Bone marrow aspirate smear:
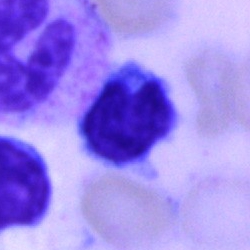 {"cell_type": "lymphocyte", "lineage": "lymphoid"}